Bone marrow smear
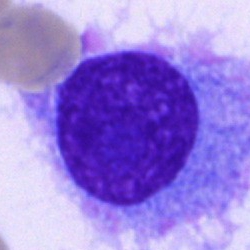Morphology → plasmacyte.